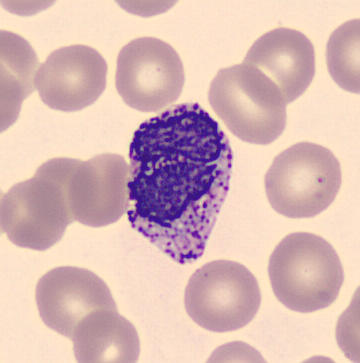

Cell — basophilic granulocyte.